40× oil immersion · bone marrow aspirate smear:
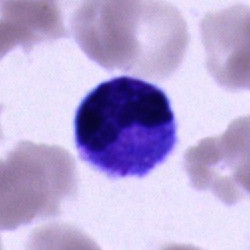 An unidentifiable cell.